40× oil immersion; bone marrow smear — 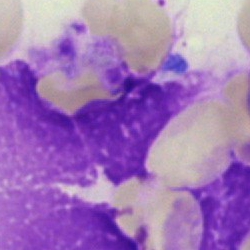
Q: What is shown here?
A: Artifact.